Bone marrow smear · 250×250: 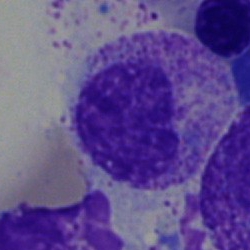
{"cell_type": "myelocyte", "lineage": "myeloid"}